Bone marrow smear:
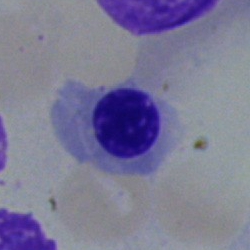 Q: Which cell type is shown here?
A: This is a nucleated red cell.